Bone marrow aspirate smear; 250×250; Pappenheim-stained.
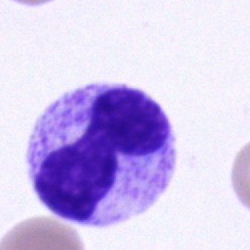 Classification — stab cell.